Bone marrow smear; field centered on one cell; MGG-stained: 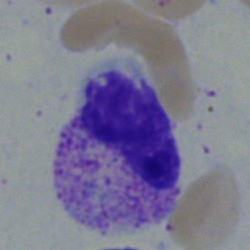

Q: What is the morphological classification of this cell?
A: A stab cell.